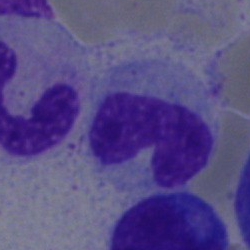 Cell — neutrophil (band).